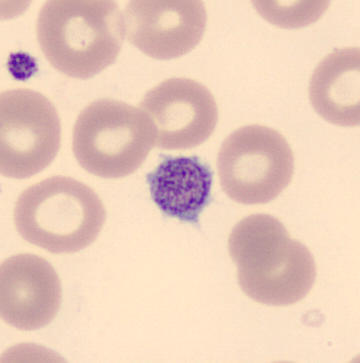Peripheral blood smear · 360×363 px. Classification — thrombocyte.